Bone marrow aspirate smear; field centered on one cell.
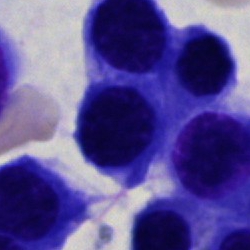
This is a nucleated red cell.